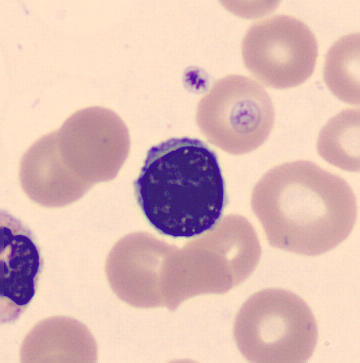 Identified as a nucleated red cell.

Peripheral blood film.